Bone marrow smear. 40× objective, oil immersion — 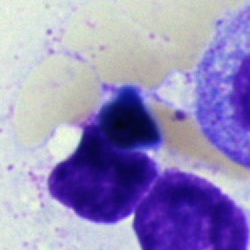

Cell: artefact.